Bone marrow smear
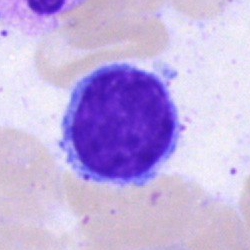Lymphocyte.